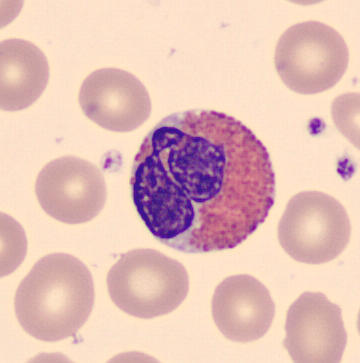 Cell at the center identified as an eosinophilic granulocyte. May-Grünwald-Giemsa-stained. Peripheral blood smear.